Single-cell crop · bone marrow aspirate smear — 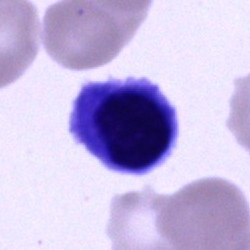 This is a nucleated red cell.